250 by 250 pixels · bone marrow smear: 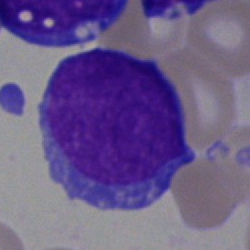Classification = blast.